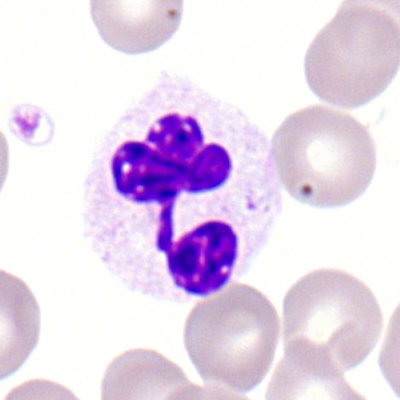Peripheral blood smear showing a segmented neutrophil.